Cell of interest centered in the field · bone marrow smear:
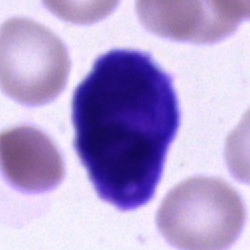
Cell type — unidentifiable cell.